May-Grünwald-Giemsa stain. Bone marrow aspirate smear: 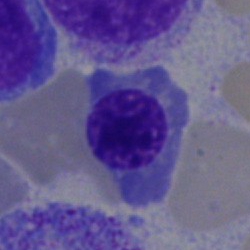

Morphology consistent with a normoblast.